Peripheral blood smear.
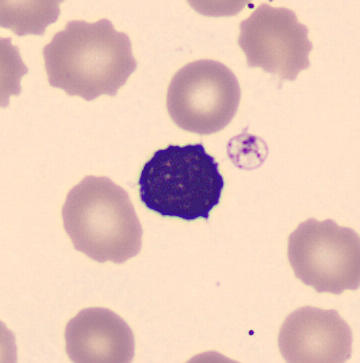

The cell shown is a lymphocyte.